Bone marrow aspirate smear
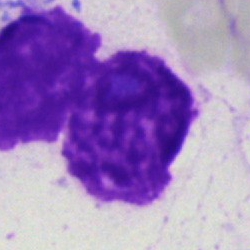Cell at the center identified as an artefact.